Bone marrow aspirate smear — 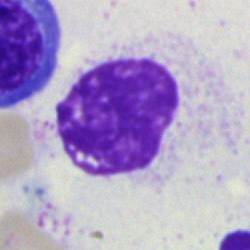 Showing an artefact.